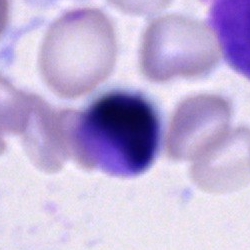
An unidentifiable cell.